Bone marrow aspirate smear: 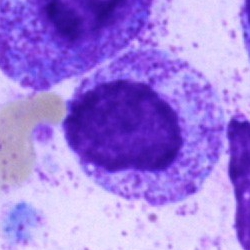

Specimen: bone marrow smear.
Cell type: myelocyte.
Lineage: myeloid.